May-Grünwald-Giemsa/Pappenheim stain · bone marrow smear · 40× oil immersion: 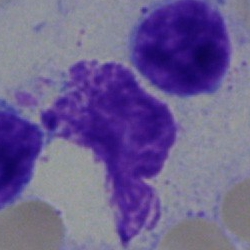

Q: What type of cell is this?
A: This is a lymphocyte.